Bone marrow aspirate smear · brightfield microscopy, 40× oil immersion · 250×250 px — 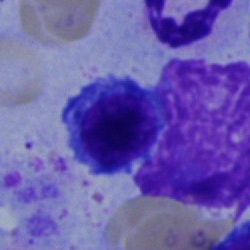 Q: What is the morphological classification of this cell?
A: Erythroblast.